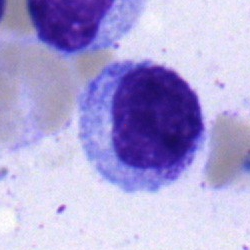
Cell type = myelocyte.